Peripheral blood smear. M8 digital microscope (Precipoint), 100× oil immersion.
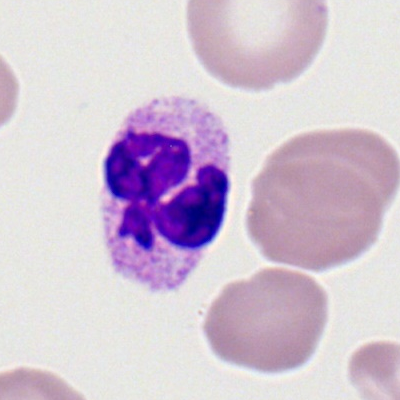

Q: What type of cell is this?
A: Segmented neutrophil.